Bone marrow smear: 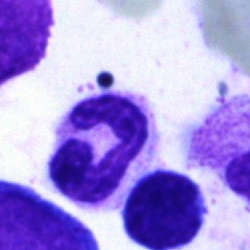Cell type: neutrophil (segmented).